Bone marrow aspirate smear · Pappenheim-stained — 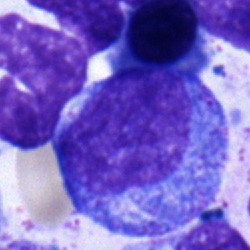Morphology → progranulocyte.